40× objective, oil immersion; single-cell crop; bone marrow smear
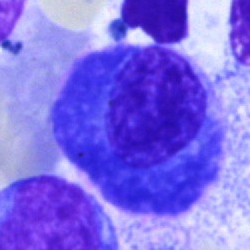

Specimen: bone marrow smear.
Morphological class: plasma cell.
Lineage: lymphoid.